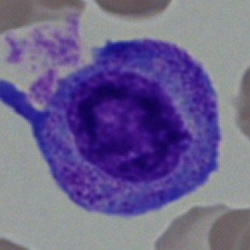
Morphological class: promyelocyte.